Cell of interest centered in the field · bone marrow smear:
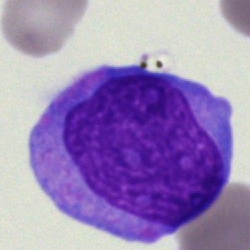Cell: blast cell.